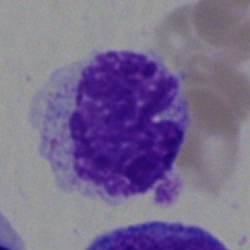Specimen: bone marrow smear.
Cell type: unidentifiable cell.